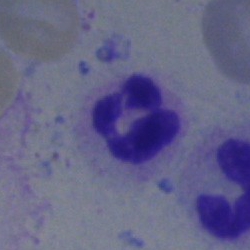

Q: What is shown here?
A: A neutrophil (segmented).